MGG-stained. Bone marrow smear
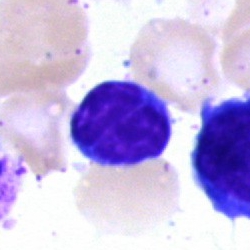 The morphological class is lymphocyte.